Peripheral blood film:
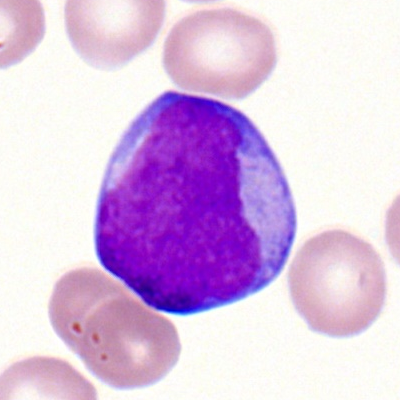Q: What is shown here?
A: It is a myeloid blast.